Bone marrow aspirate smear; 250×250
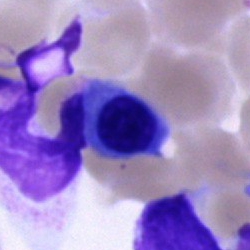 The cell type is unidentifiable cell.